Bone marrow aspirate smear.
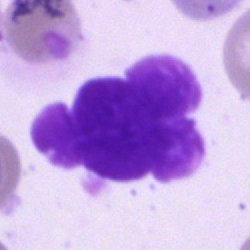
Classification — artefact.